Bone marrow aspirate smear. Cell of interest centered in the field.
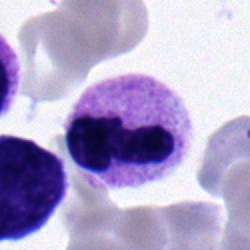Q: What type of cell is this?
A: Polymorphonuclear neutrophil.